Bone marrow aspirate smear:
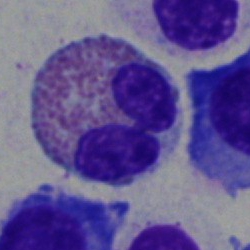

An eosinophilic granulocyte.